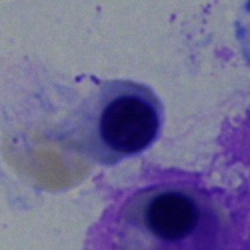
Bone marrow aspirate smear, cell at the center — normoblast.